Bone marrow smear · MGG-stained — 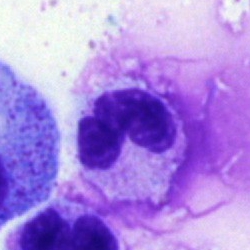

Polymorphonuclear neutrophil.